Peripheral blood film.
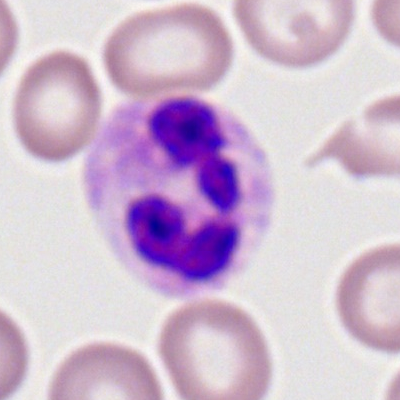
Morphological class — polymorphonuclear neutrophil.